Bone marrow aspirate smear: 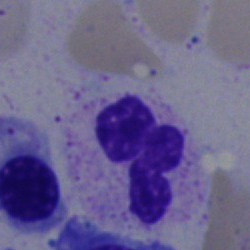

Polymorphonuclear neutrophil.